250 by 250 pixels. 40× objective, oil immersion. Bone marrow aspirate smear.
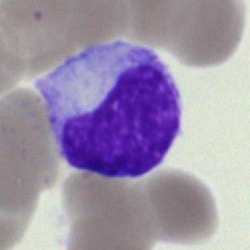 Specimen: bone marrow smear.
Cell: artefact.